MGG-stained; bone marrow smear — 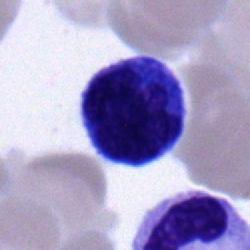A lymphocyte.